Bone marrow aspirate smear. 40× oil immersion. 250×250 px
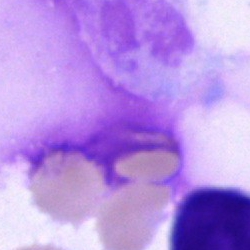
Q: What is shown here?
A: Artifact.